Bone marrow smear. May-Grünwald-Giemsa stain
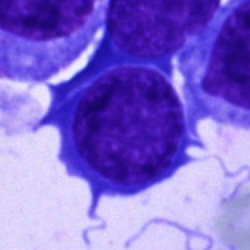 Morphology — blast cell.